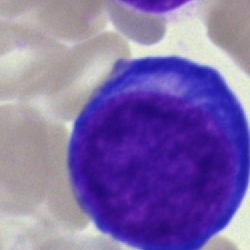Specimen: bone marrow smear.
Morphological class: pronormoblast.
Lineage: erythroid.